Peripheral blood smear.
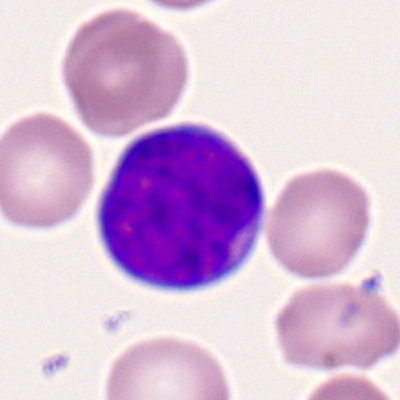
Impression → myeloblast.